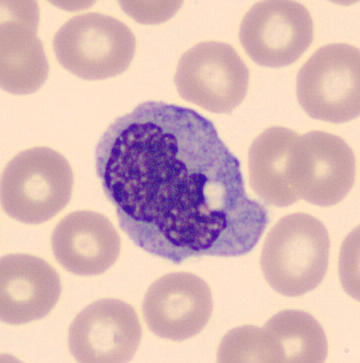Acquisition: Peripheral blood smear.
Cell at the center identified as a monocyte.